Bone marrow aspirate smear · 250 by 250 pixels.
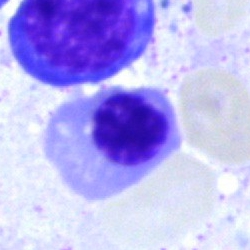

Nucleated red cell.